MGG-stained · field centered on one cell · bone marrow aspirate smear: 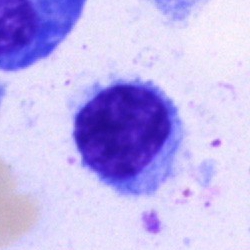The cell shown is a lymphocyte.